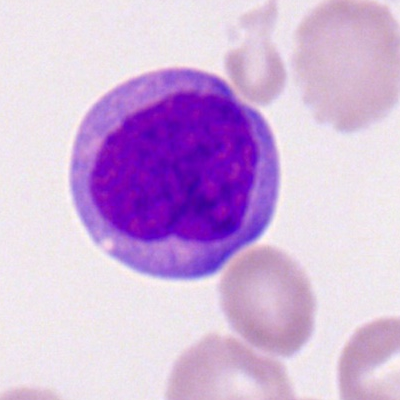

Q: Identify the cell.
A: Monocyte.